Peripheral blood smear; image size 400×400; brightfield, 100× oil-immersion objective:
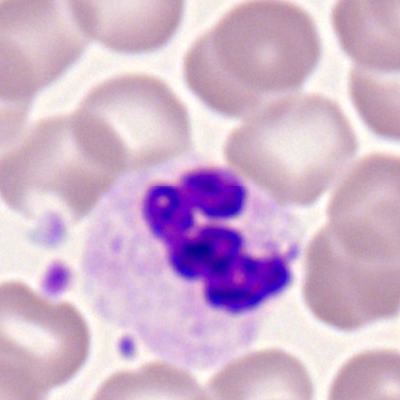 Morphological class: polymorphonuclear neutrophil.